May-Grünwald-Giemsa stain; bone marrow aspirate smear — 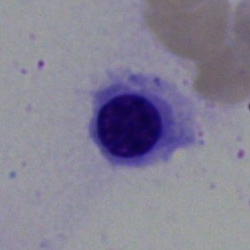This is an erythroblast.